Bone marrow aspirate smear. MGG-stained — 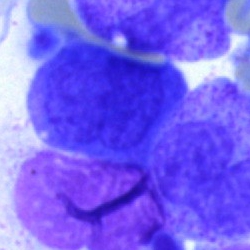 Morphological class: unidentifiable cell.